Single-cell crop; brightfield, 40× oil-immersion objective; bone marrow smear:
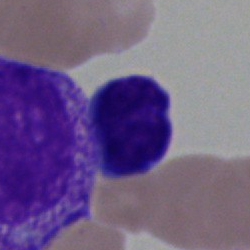
Q: Identify the cell.
A: A lymphocyte.